Bone marrow smear — 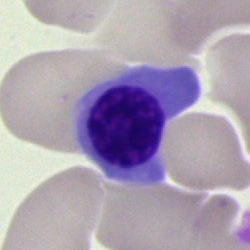
The cell shown is a normoblast.